Field centered on one cell; bone marrow smear; 250 by 250 pixels.
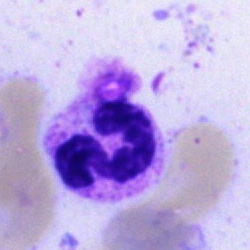
Specimen: bone marrow smear.
Cell: polymorphonuclear neutrophil.
Lineage: myeloid.